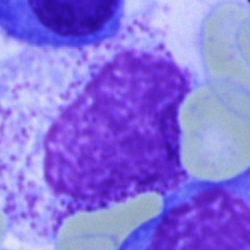 The morphological class is myelocyte.